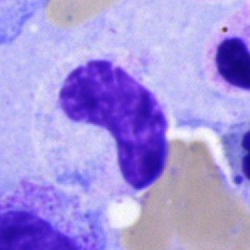

Cell at the center identified as a band-form neutrophil.